Bone marrow smear
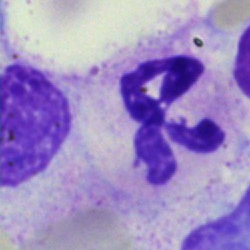 Morphology — polymorphonuclear neutrophil.